Bone marrow smear. Field centered on one cell. Pappenheim-stained: 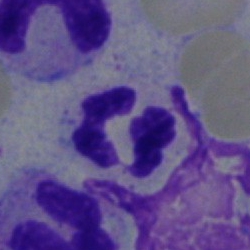This is a segmented neutrophil.